Pappenheim-stained; cropped around one cell; bone marrow smear:
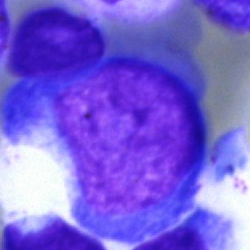

Q: What is the morphological classification of this cell?
A: It is a blast.